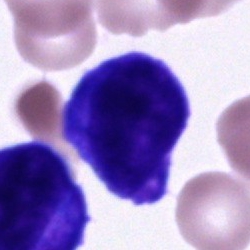

The cell is unidentifiable cell.